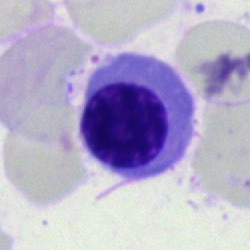Impression — erythroblast.